Brightfield microscopy, 40× oil immersion · bone marrow aspirate smear: 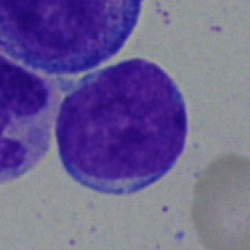Morphology → blast.